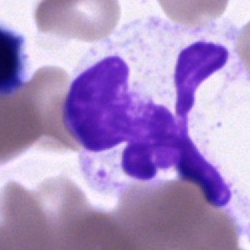 Morphology consistent with an artefact.